Field centered on one cell; peripheral blood smear; Romanowsky stain:
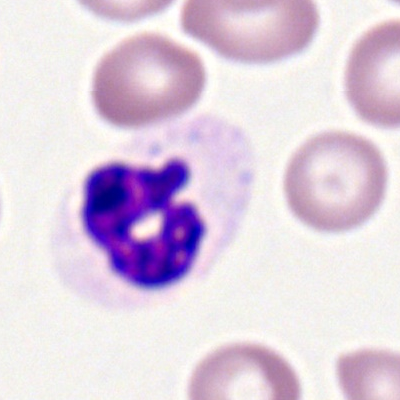The cell type is neutrophil (segmented).